Bone marrow aspirate smear · 250×250.
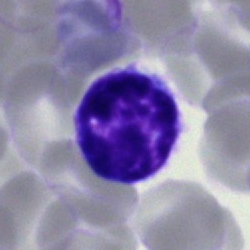

Lymphocyte.